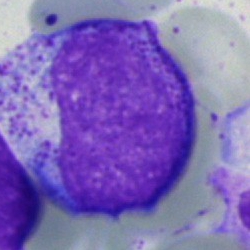A progranulocyte on a bone marrow smear.